MGG-stained · bone marrow smear:
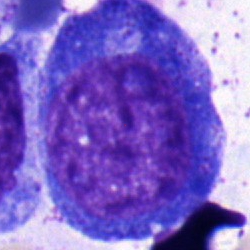
Impression — promyelocyte.